Image size 250×250 · bone marrow aspirate smear
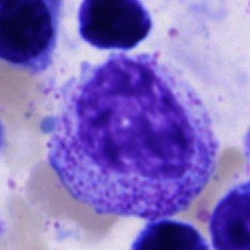Cell type = progranulocyte.